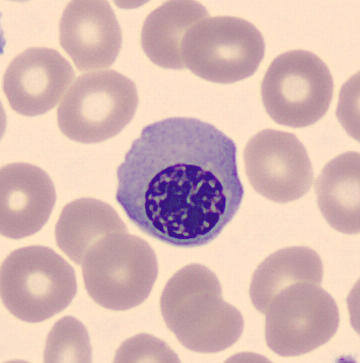Morphological class = nucleated red blood cell. CellaVision DM96 · peripheral blood smear.